Bone marrow aspirate smear — 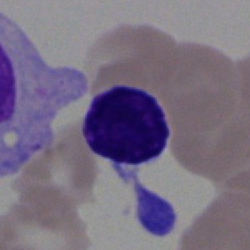
Cell at the center identified as a lymphocyte.